Bone marrow smear · single-cell crop
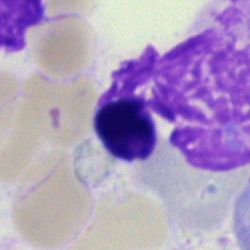

Morphology → artifact.